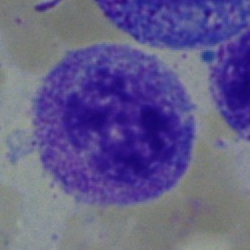

A myelocyte.